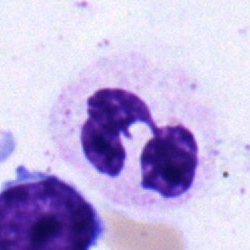Impression — polymorphonuclear neutrophil.